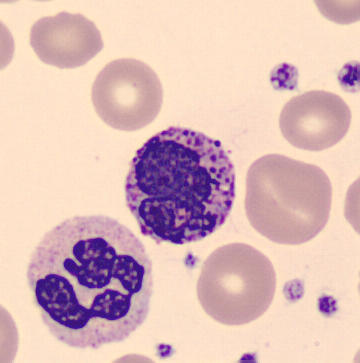
This is a basophil.